Pappenheim-stained. Cell of interest centered in the field. Bone marrow aspirate smear: 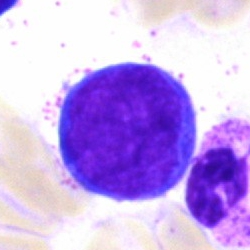
This is a pronormoblast.